Bone marrow aspirate smear: 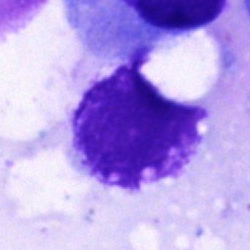
Q: What is shown here?
A: An artefact.